Bone marrow aspirate smear; Pappenheim-stained; 250×250
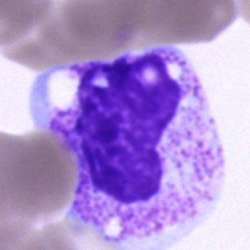 Q: What cell is this?
A: It is a metamyelocyte.